Bone marrow aspirate smear. Image size 250×250
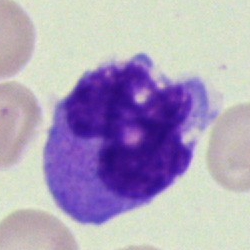 Showing a monocyte.